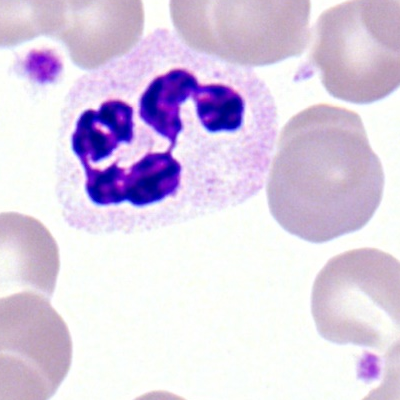

Showing a segmented neutrophil.